Bone marrow aspirate smear: 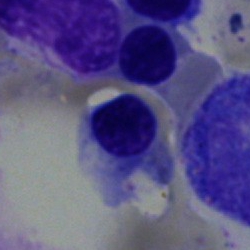 Impression → erythroblast.